Bone marrow aspirate smear. Brightfield, 40× oil-immersion objective:
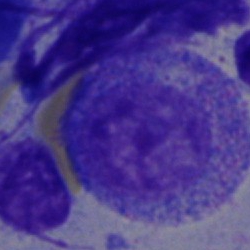Morphology → promyelocyte.